40× oil immersion · bone marrow smear · image size 250×250
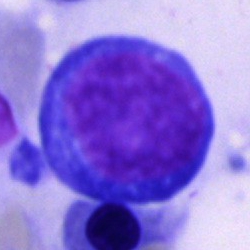Q: What is the morphological classification of this cell?
A: A blast.